Bone marrow aspirate smear:
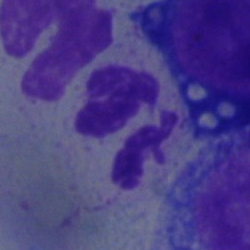 Cell — neutrophil (segmented).